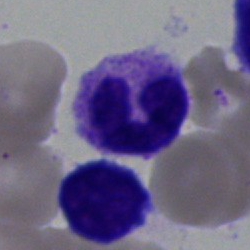Bone marrow smear showing a band-form neutrophil.